250 by 250 pixels · bone marrow aspirate smear:
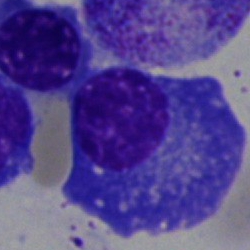
Morphology consistent with a plasma cell.